Pappenheim-stained; 250 by 250 pixels; bone marrow smear
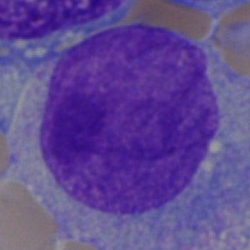Blast.